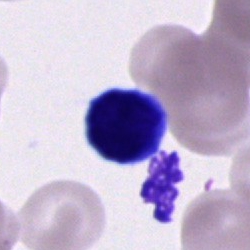
Cell type = lymphocyte.